Bone marrow aspirate smear · 250×250 px: 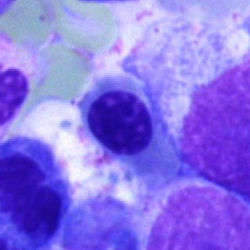
{"cell_type": "erythroblast"}